Image size 250×250; bone marrow aspirate smear:
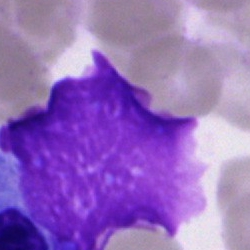 Impression — artifact.